Peripheral blood film:
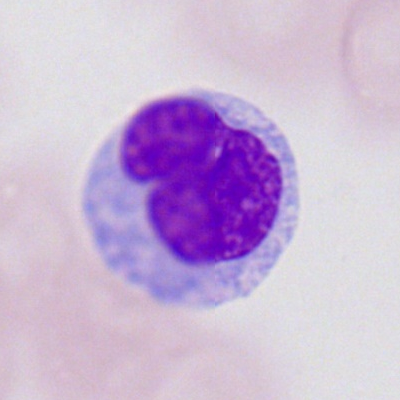 Q: Identify the cell.
A: Monocyte.